Pappenheim-stained · bone marrow smear — 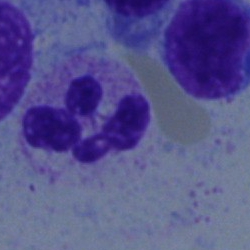

Q: Which cell type is shown here?
A: Polymorphonuclear neutrophil.